Bone marrow smear.
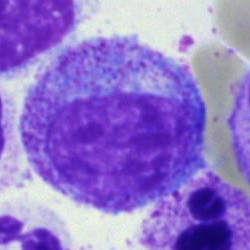

Morphology consistent with a progranulocyte.